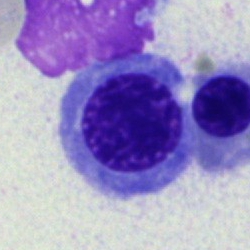Cell type: normoblast.